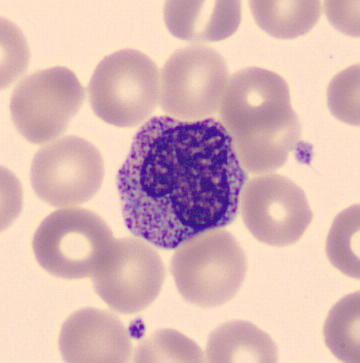Morphology consistent with a metamyelocyte.
Acquisition: Peripheral blood film.